Bone marrow smear: 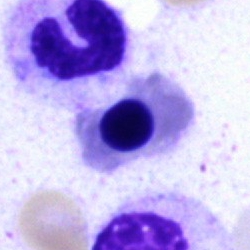Showing a nucleated red cell.